Bone marrow smear; brightfield, 40× oil-immersion objective; 250×250 px.
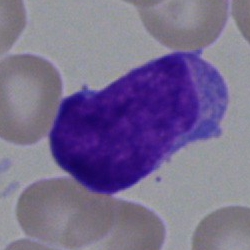

Specimen: bone marrow aspirate smear.
Classification: blast cell.